May-Grünwald-Giemsa/Pappenheim stain; bone marrow aspirate smear: 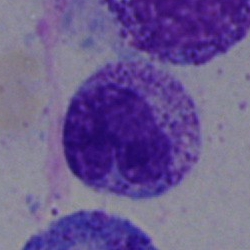 Cell type = band-form neutrophil.